Peripheral blood film:
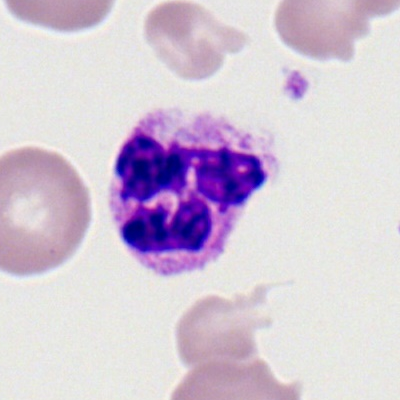The classification is neutrophil (segmented).